Bone marrow smear · single-cell crop
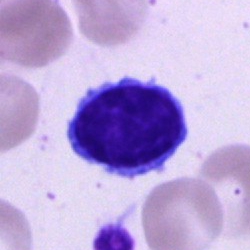
Q: What is the morphological classification of this cell?
A: A lymphocyte.